Bone marrow aspirate smear: 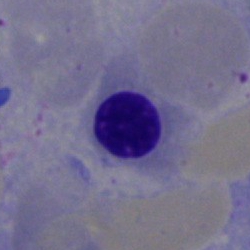
Q: Identify the cell.
A: It is a normoblast.